Bone marrow smear: 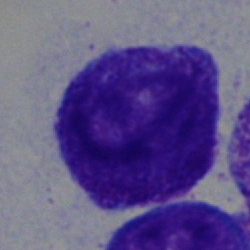

A promyelocyte.